Bone marrow smear.
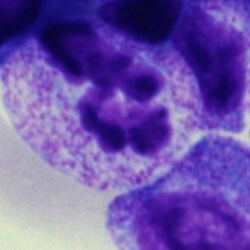
Segmented neutrophil.